Peripheral blood film; 100× objective, oil immersion
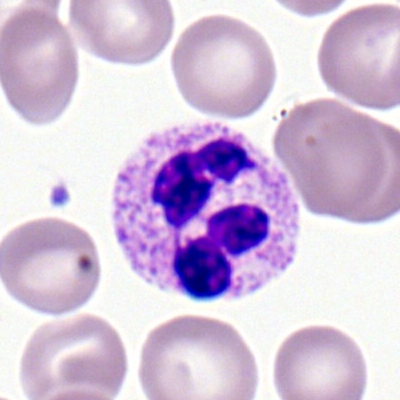 Cell — polymorphonuclear neutrophil.